Bone marrow smear. Cell of interest centered in the field:
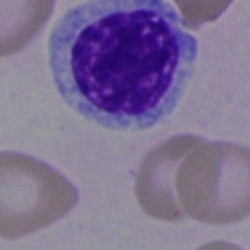
Specimen: bone marrow aspirate smear.
Cell type: myelocyte.
Lineage: myeloid.